Bone marrow aspirate smear
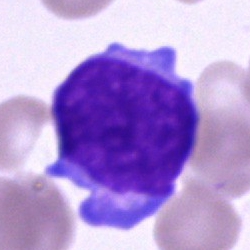 Impression — blast cell.